Bone marrow smear: 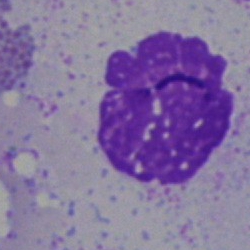 Q: What is shown here?
A: An artefact.